Bone marrow aspirate smear — 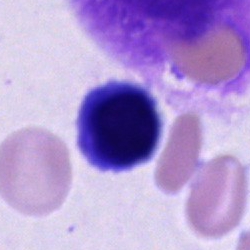
Showing an unidentifiable cell.